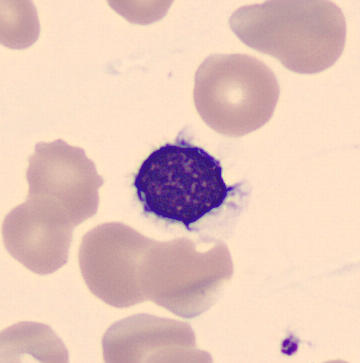
Morphology consistent with a lymphocyte. Peripheral blood smear.